MGG-stained. Bone marrow smear. Brightfield, 40× oil-immersion objective: 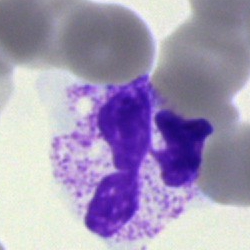

Q: What type of cell is this?
A: A neutrophil (segmented).